Bone marrow aspirate smear — 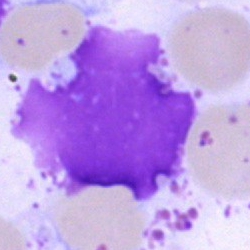
Q: What is shown here?
A: This is an artifact.